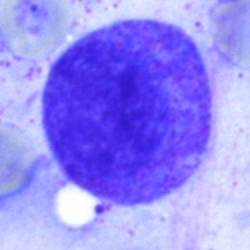Morphology consistent with a progranulocyte.